Bone marrow smear — 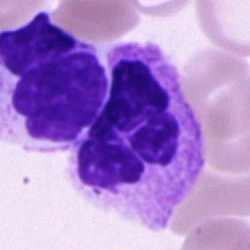

Showing a polymorphonuclear neutrophil.